Peripheral blood film:
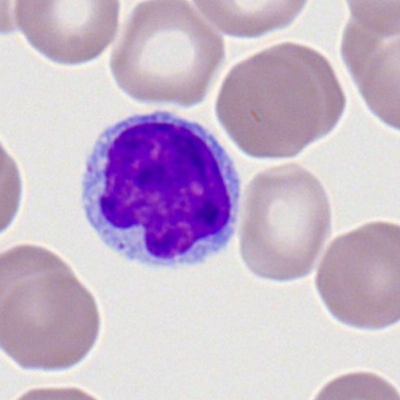Classification — typical lymphocyte.